Peripheral blood film
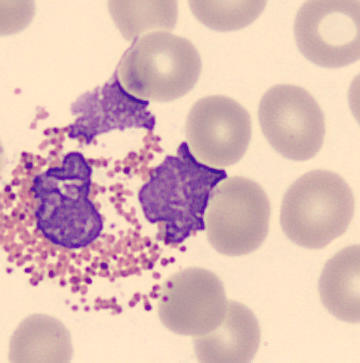The morphological class is eosinophilic granulocyte.